Bone marrow smear.
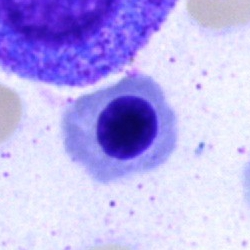
Classification — nucleated red cell.